Field centered on one cell · bone marrow smear
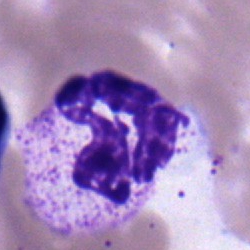

Cell type — polymorphonuclear neutrophil.